MGG-stained. Bone marrow aspirate smear: 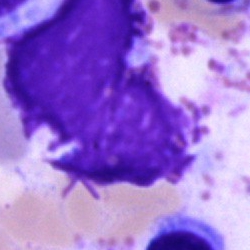

Morphology — artifact.